Single-cell crop. Bone marrow aspirate smear. Brightfield microscopy, 40× oil immersion: 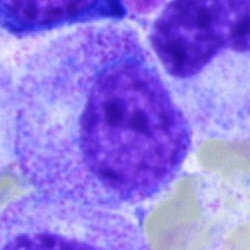This is a progranulocyte.